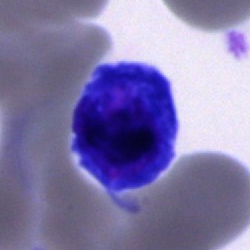
Q: Which cell type is shown here?
A: It is an unidentifiable cell.